Bone marrow smear
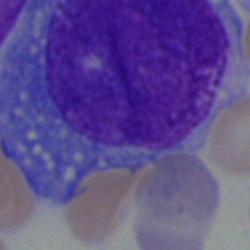 Morphology consistent with a blast cell.